Bone marrow aspirate smear. Pappenheim-stained
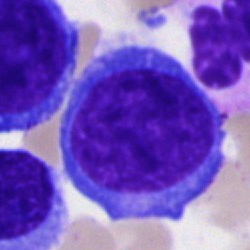Morphological class: lymphocyte (immature).